Peripheral blood smear — 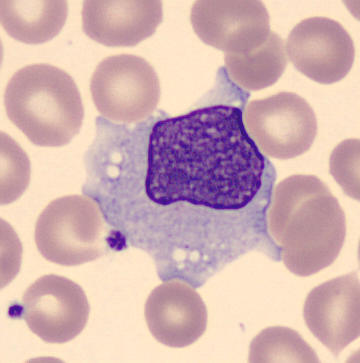 Impression — monocyte.